Field centered on one cell. Bone marrow aspirate smear.
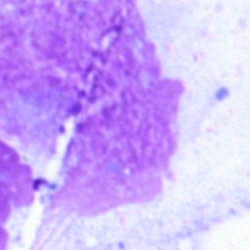 Impression → artefact.